Bone marrow aspirate smear. 250×250. Field centered on one cell:
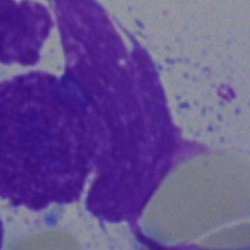
Morphology consistent with an artefact.